Brightfield microscopy, 40× oil immersion. Bone marrow aspirate smear.
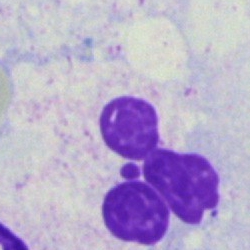Cell at the center identified as an artefact.